Bone marrow aspirate smear; brightfield, 40× oil-immersion objective.
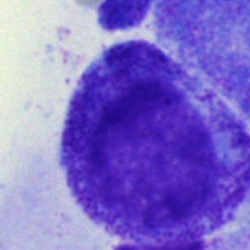
Progranulocyte.